Bone marrow aspirate smear. Pappenheim-stained. Image size 250×250 — 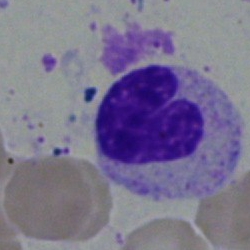

Specimen: bone marrow smear.
Cell: neutrophil (band).
Lineage: myeloid.